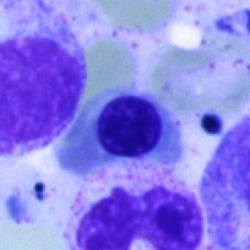 Single-cell crop from a bone marrow smear: nucleated red cell.